Bone marrow aspirate smear: 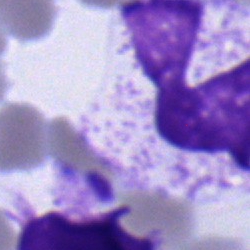Cell: band-form neutrophil.